40× objective, oil immersion. Bone marrow aspirate smear. 250×250 — 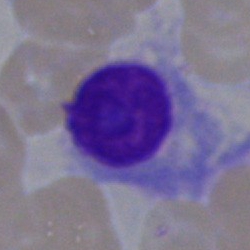Morphology → plasma cell.